Field centered on one cell · bone marrow smear
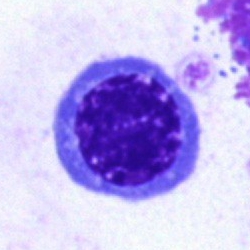 Erythroblast.